Bone marrow aspirate smear; May-Grünwald-Giemsa stain:
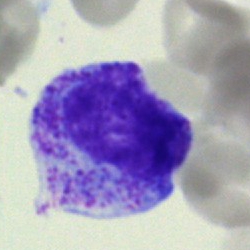Morphology consistent with a myelocyte.